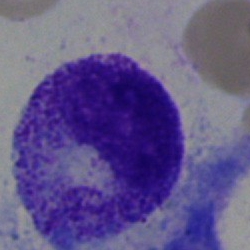

Cell type: myelocyte.